Pappenheim-stained. 250 by 250 pixels. Bone marrow smear:
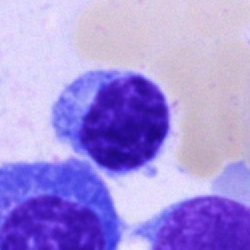
Classification = lymphocyte.